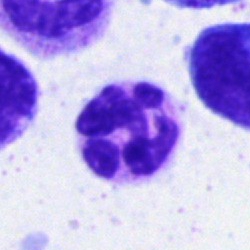

Q: What is the morphological classification of this cell?
A: Neutrophil (segmented).